May-Grünwald-Giemsa stain. Bone marrow aspirate smear. Image size 250×250 — 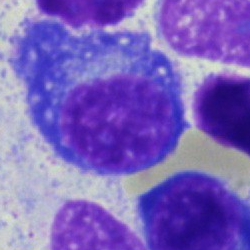 Specimen: bone marrow smear.
Cell type: plasma cell.
Lineage: lymphoid.